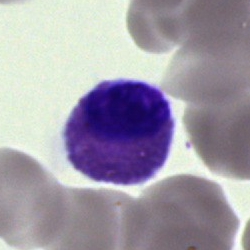 Specimen: bone marrow smear.
Cell type: eosinophil.
Lineage: myeloid.